250×250. Bone marrow smear. 40× oil immersion
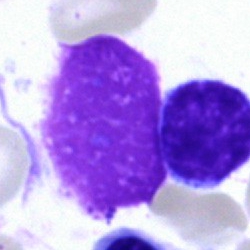

Morphology → artefact.